Bone marrow smear: 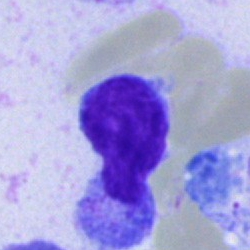

Impression — lymphocyte.